Bone marrow aspirate smear. Field centered on one cell: 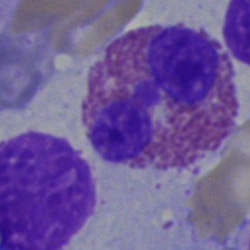

An eosinophilic granulocyte.